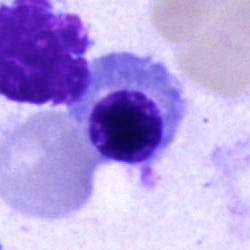 Specimen: bone marrow aspirate smear.
Cell type: erythroblast.